Bone marrow aspirate smear.
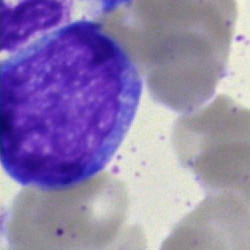

Q: What is the morphological classification of this cell?
A: Blast.